Bone marrow aspirate smear:
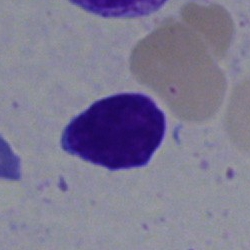A lymphocyte.